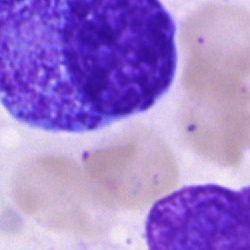
Specimen: bone marrow smear.
Cell: promyelocyte.
Lineage: myeloid.